Bone marrow aspirate smear: 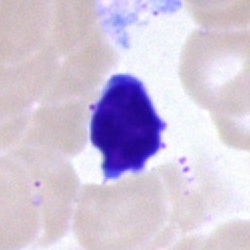Specimen: bone marrow aspirate smear.
Morphological class: lymphocyte.